Bone marrow smear
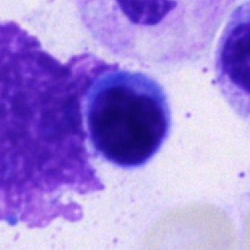Morphology consistent with a lymphocyte.